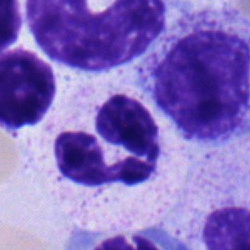 Morphology → neutrophil (segmented).